40× oil immersion. Bone marrow smear. Cropped around one cell
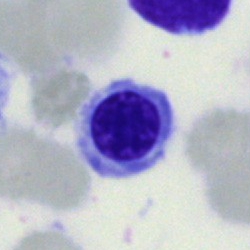 The cell is erythroblast.